Bone marrow aspirate smear; single-cell crop; 40× oil immersion:
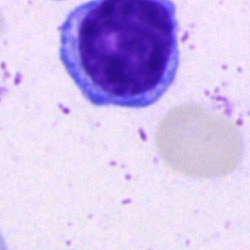
Morphology consistent with a lymphocyte.